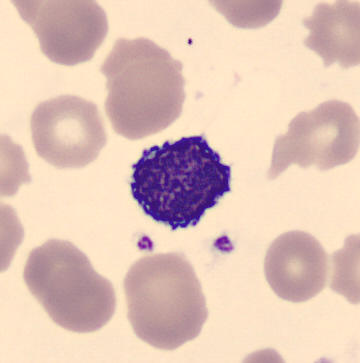

May-Grünwald-Giemsa-stained. Peripheral blood film.

Cell: lymphocyte.